250×250 px. Bone marrow aspirate smear. May-Grünwald-Giemsa stain: 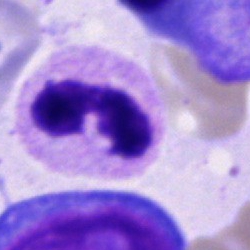
Q: Identify the cell.
A: It is a neutrophil (segmented).